Bone marrow aspirate smear. Cell of interest centered in the field.
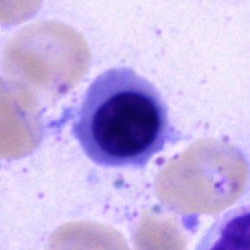 Specimen: bone marrow aspirate smear.
Morphological class: nucleated red blood cell.